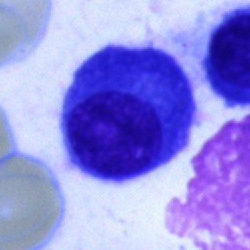Cell type — plasmacyte.